40× oil immersion; field centered on one cell; bone marrow smear.
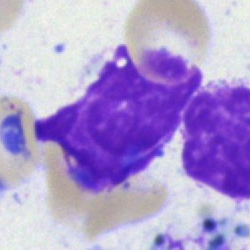 Q: What is shown here?
A: This is an artifact.